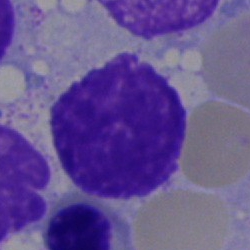 Morphology → artifact.